Peripheral blood film:
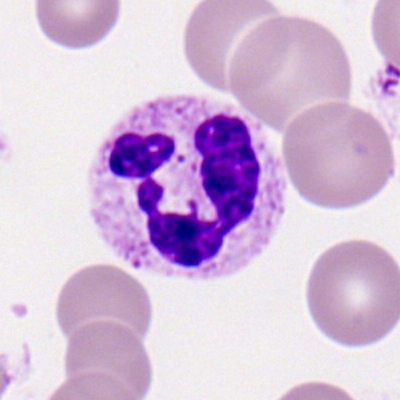 Morphology consistent with a neutrophil (segmented).